250×250 · brightfield microscopy, 40× oil immersion · bone marrow smear:
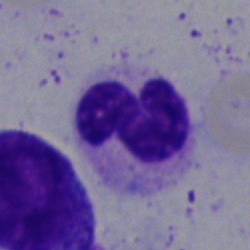
Cell — segmented neutrophil.